Bone marrow aspirate smear — 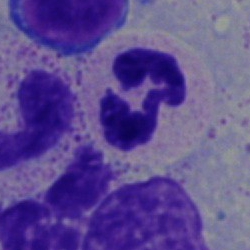A neutrophil (segmented).